Bone marrow aspirate smear: 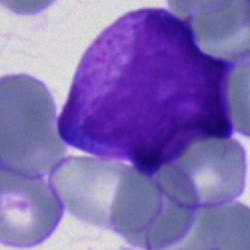Classification — blast.